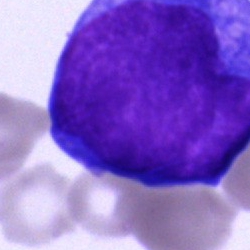Specimen: bone marrow aspirate smear.
Cell: blast.